Field centered on one cell · bone marrow smear — 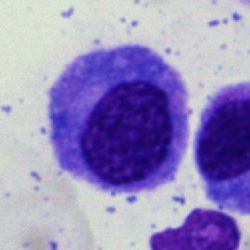 Cell: plasma cell.